Bone marrow smear.
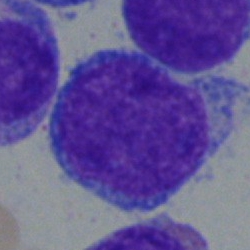Q: What cell is this?
A: This is a blast cell.